250 by 250 pixels; bone marrow aspirate smear
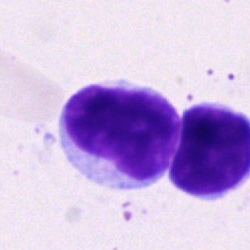This is a lymphocyte.